Pappenheim-stained. Bone marrow aspirate smear.
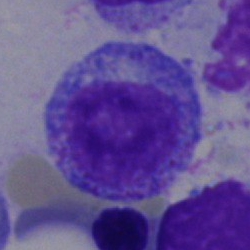 Cell at the center identified as a progranulocyte.